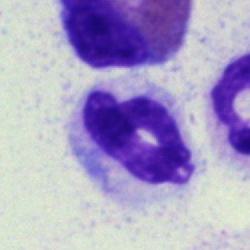 The cell shown is a neutrophil (segmented).